Bone marrow aspirate smear — 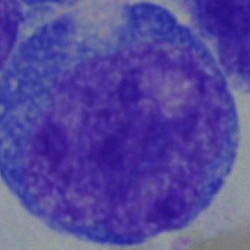Morphological class — blast.